Bone marrow aspirate smear; 250×250 px; May-Grünwald-Giemsa/Pappenheim stain.
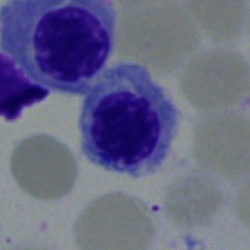Specimen: bone marrow aspirate smear.
Cell: normoblast.
Lineage: erythroid.